Bone marrow smear
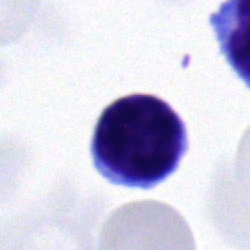 Morphology — lymphocyte.